Pappenheim-stained. Bone marrow aspirate smear.
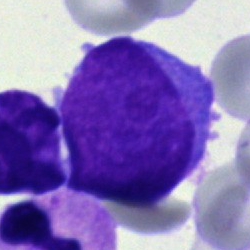 Specimen: bone marrow aspirate smear.
Cell type: blast cell.